Bone marrow aspirate smear
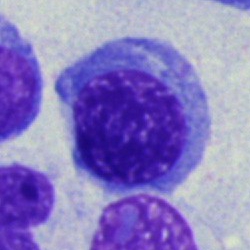Q: Identify the cell.
A: Erythroblast.